Cell of interest centered in the field · bone marrow smear · 250 by 250 pixels — 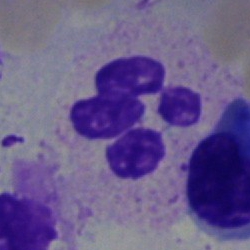

The cell shown is a segmented neutrophil.